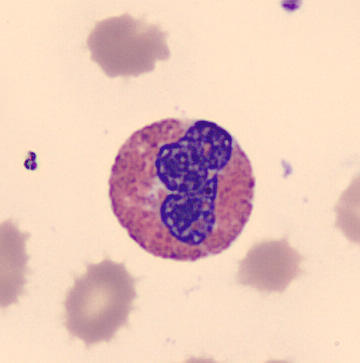
Impression → eosinophilic granulocyte.